Bone marrow aspirate smear. 40× objective, oil immersion:
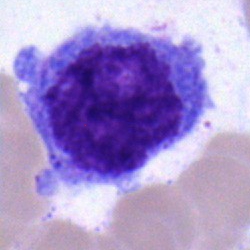

{"cell_type": "blast cell"}